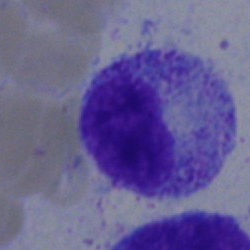Specimen: bone marrow smear.
Morphological class: myelocyte.